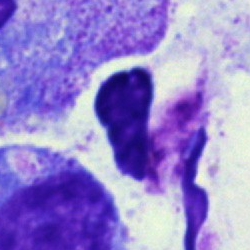

Q: What is shown here?
A: Artefact.